Bone marrow smear. Field centered on one cell
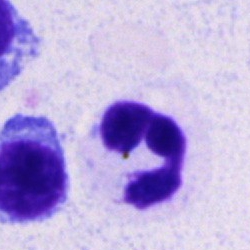
Showing a neutrophil (segmented).